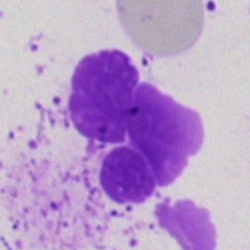 Single-cell crop from a bone marrow smear: artefact.